Bone marrow aspirate smear.
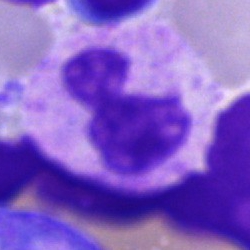A polymorphonuclear neutrophil.